Pappenheim-stained; bone marrow smear; single-cell crop.
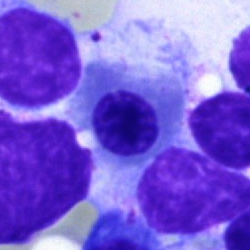

Morphology consistent with a normoblast.